Bone marrow aspirate smear
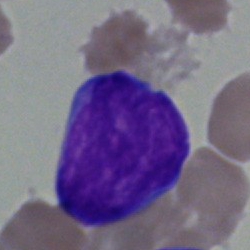 Q: Which cell type is shown here?
A: Blast.